Bone marrow smear
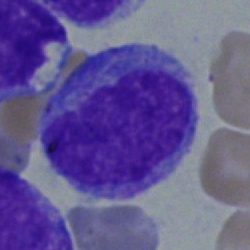 Showing a monocyte.